Romanowsky-stained · peripheral blood film.
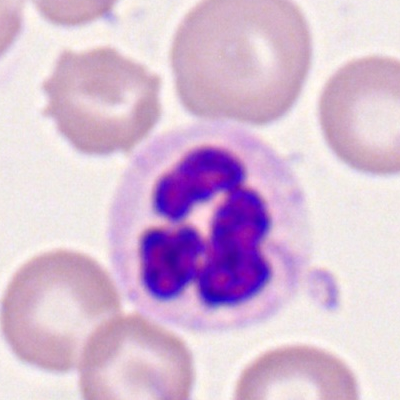Impression — neutrophil (segmented).